Bone marrow aspirate smear · 40× objective, oil immersion:
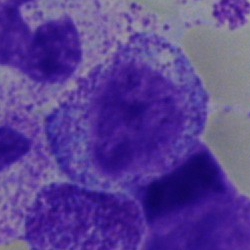 Specimen: bone marrow aspirate smear.
Classification: myelocyte.
Lineage: myeloid.